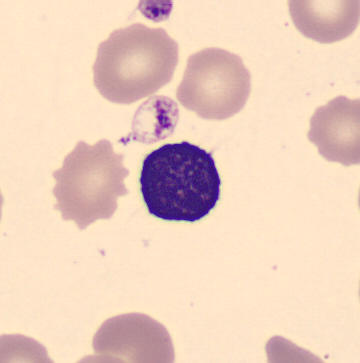 Q: What is this?
A: It is a lymphocyte.
Preparation: Peripheral blood smear.